Bone marrow smear — 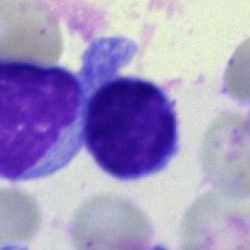 Showing a lymphocyte.